Bone marrow aspirate smear; cell of interest centered in the field:
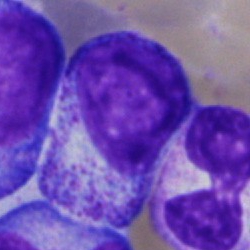Specimen: bone marrow smear.
Classification: myelocyte.
Lineage: myeloid.